Bone marrow smear:
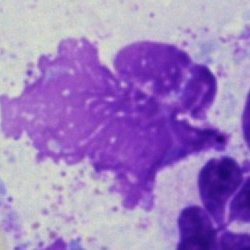

Cell = artefact.